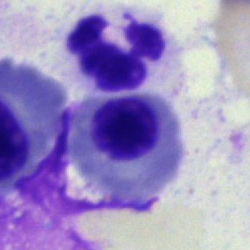
Specimen: bone marrow aspirate smear.
Morphological class: nucleated red blood cell.
Lineage: erythroid.